Bone marrow smear; May-Grünwald-Giemsa stain — 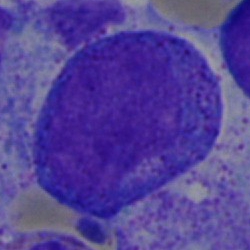 Q: Which cell type is shown here?
A: Promyelocyte.